Brightfield, 40× oil-immersion objective; bone marrow aspirate smear
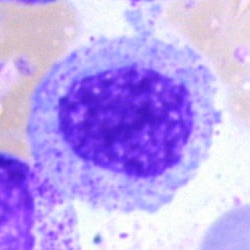
Specimen: bone marrow smear.
Cell: myelocyte.
Lineage: myeloid.